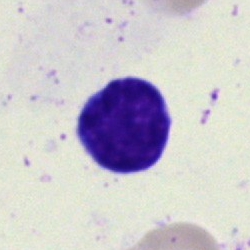
Lymphocyte.